Bone marrow aspirate smear · 250×250: 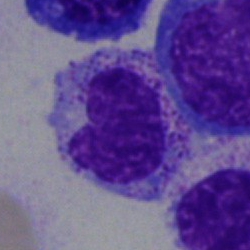

Cell — metamyelocyte.